Bone marrow smear.
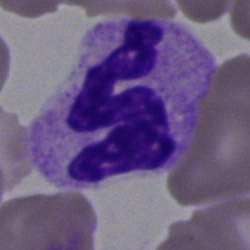

Cell type = neutrophil (segmented).